Bone marrow smear — 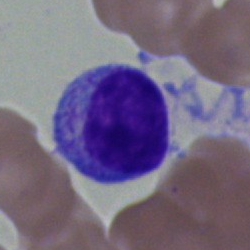 Morphology consistent with a lymphocyte.